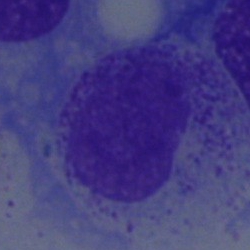Morphology → myelocyte.